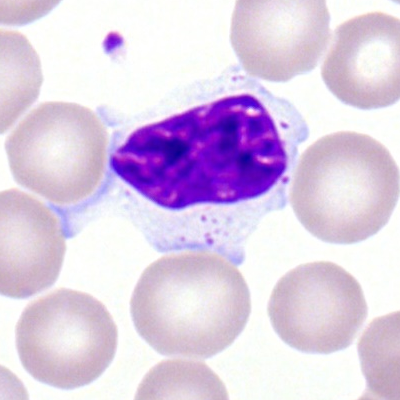

{"cell_type": "typical lymphocyte"}